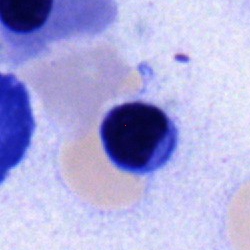{"cell_type": "lymphocyte"}